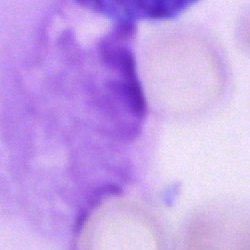The cell type is artefact.